Bone marrow smear:
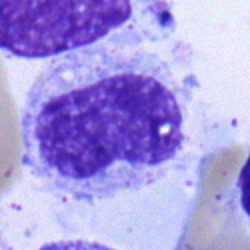 Morphology consistent with a metamyelocyte.